Single-cell crop. Bone marrow aspirate smear.
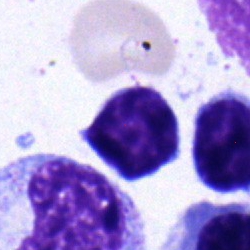 The cell shown is a lymphocyte.